250 by 250 pixels; bone marrow smear; brightfield, 40× oil-immersion objective
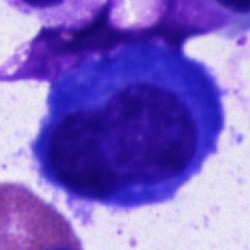
Cell type — plasma cell.